Peripheral blood smear; 400 by 400 pixels; single-cell crop
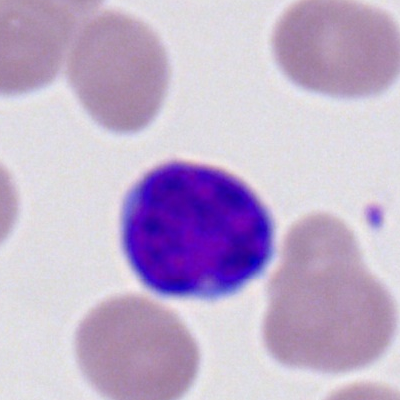
Cell type — typical lymphocyte.